Bone marrow aspirate smear: 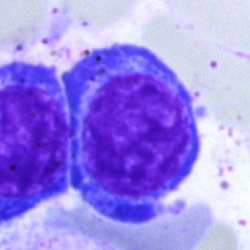Normoblast.